MGG-stained; cell of interest centered in the field; bone marrow smear:
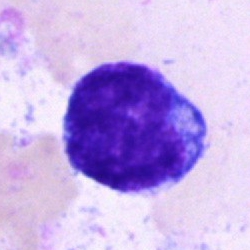

Classification — blast.